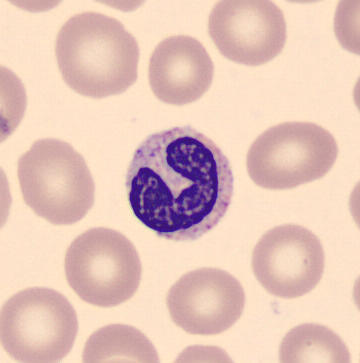Impression → band-form neutrophil.